Bone marrow smear · cropped around one cell:
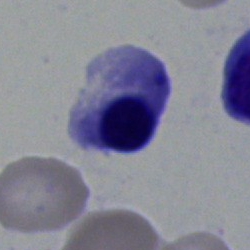 Q: What is the morphological classification of this cell?
A: It is an erythroblast.